Bone marrow aspirate smear.
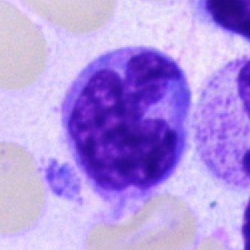

Cell at the center identified as a monocyte.